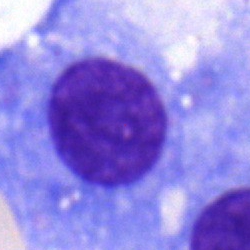

Bone marrow smear showing a plasma cell.